Bone marrow aspirate smear. Single-cell crop: 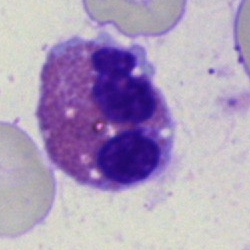
Q: What type of cell is this?
A: It is an eosinophilic granulocyte.